Bone marrow smear: 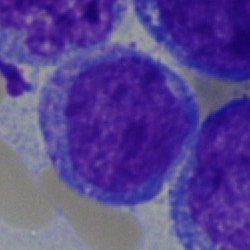 Impression — blast cell.